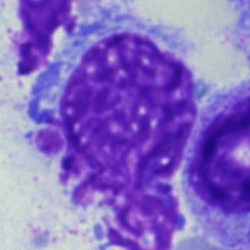 Cell = artifact.